250×250. Bone marrow smear.
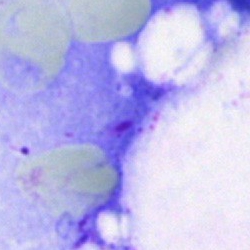Morphology consistent with an artefact.